Bone marrow aspirate smear; 40× oil immersion — 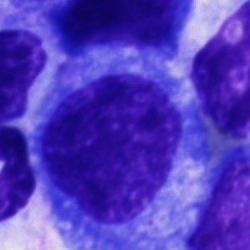

Morphology — unidentifiable cell.